Bone marrow aspirate smear: 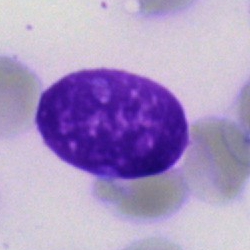
Q: What is shown here?
A: It is an artefact.